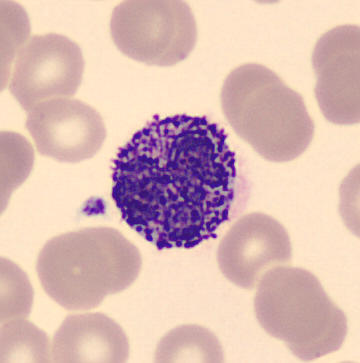 Classification: basophil.